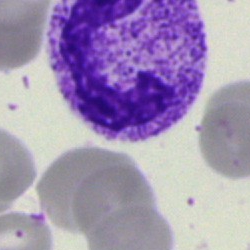 Q: What cell is this?
A: A polymorphonuclear neutrophil.